Bone marrow aspirate smear. Cropped around one cell:
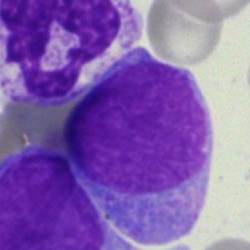 Morphology consistent with a blast.